Bone marrow smear.
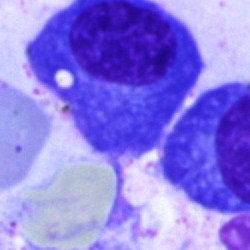
Cell: plasmacyte.